Image size 250×250 · bone marrow aspirate smear — 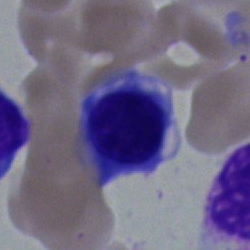
Q: Identify the cell.
A: Nucleated red blood cell.